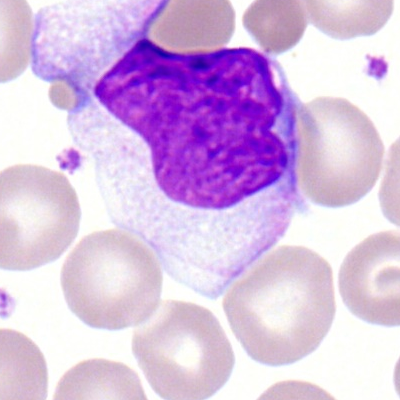Morphological class — monocyte.